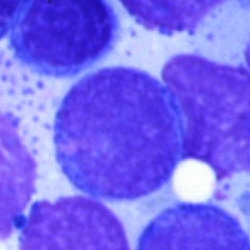Cell: blast cell.